May-Grünwald-Giemsa/Pappenheim stain · bone marrow smear: 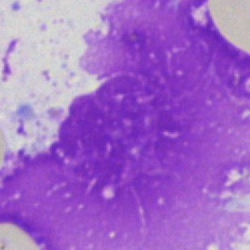 Cell type = artifact.